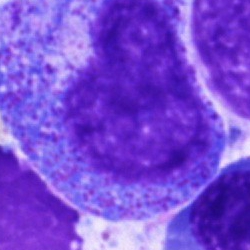Cell type: progranulocyte.